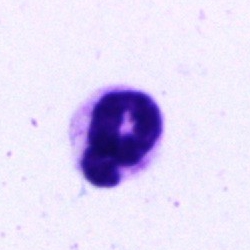Specimen: bone marrow aspirate smear.
Cell type: segmented neutrophil.